Bone marrow smear
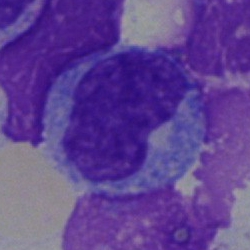

Cell at the center identified as a monocyte.